Bone marrow aspirate smear. MGG-stained
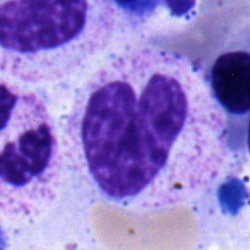

{"cell_type": "band-form neutrophil", "lineage": "myeloid"}